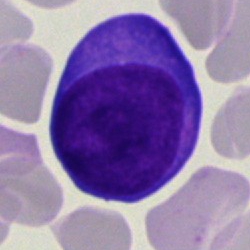 {"cell_type": "blast"}